40× oil immersion. Bone marrow smear. May-Grünwald-Giemsa/Pappenheim stain:
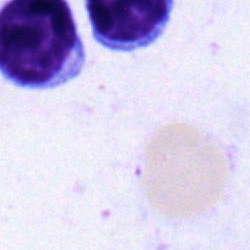

Classification — lymphocyte.